250 by 250 pixels · bone marrow aspirate smear
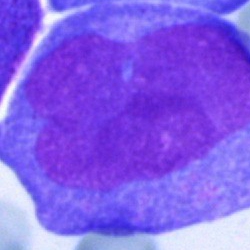Q: What cell is this?
A: It is a blast.